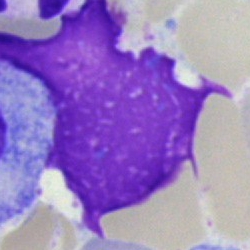Cell at the center identified as an artifact.